Bone marrow aspirate smear — 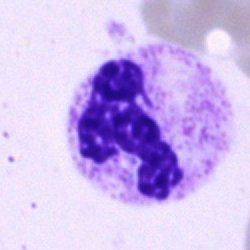

Classification — neutrophil (segmented).